Bone marrow smear; 40× oil immersion.
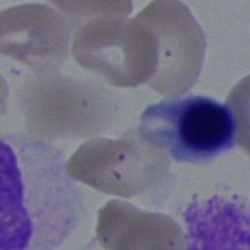

This is a nucleated red blood cell.